Bone marrow smear; single-cell crop — 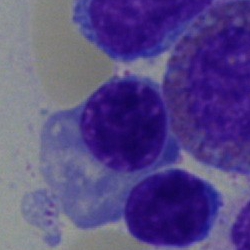Morphology consistent with a normoblast.